Bone marrow aspirate smear
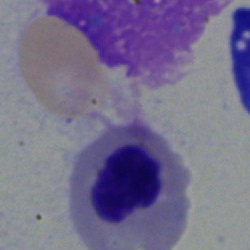

Specimen: bone marrow aspirate smear.
Cell type: nucleated red blood cell.
Lineage: erythroid.